Bone marrow aspirate smear
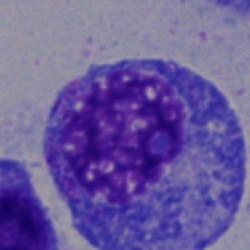
Morphology consistent with a promyelocyte.